Bone marrow aspirate smear: 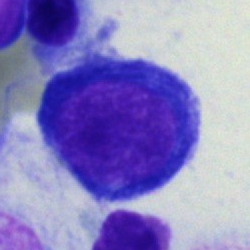Morphology consistent with a proerythroblast.